Bone marrow smear
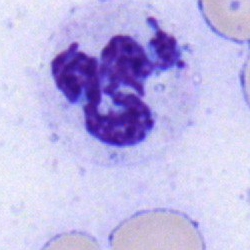 Cell — neutrophil (segmented).